Bone marrow smear:
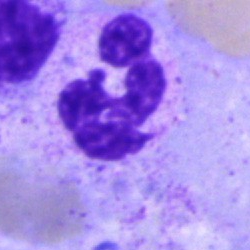 Neutrophil (segmented).